Bone marrow smear: 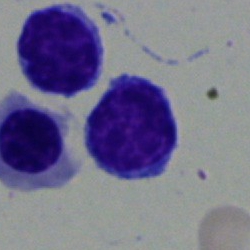
Morphology consistent with a lymphocyte.